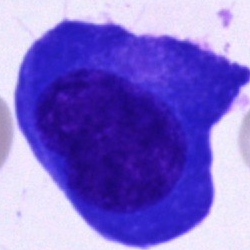Classification — plasma cell.